Bone marrow aspirate smear. Pappenheim-stained: 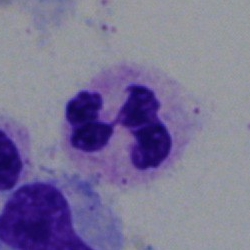

Morphological class = polymorphonuclear neutrophil.